Bone marrow smear.
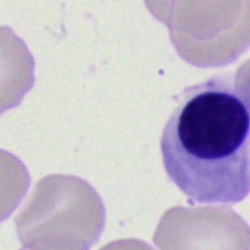 Morphology consistent with a nucleated red cell.